Bone marrow smear.
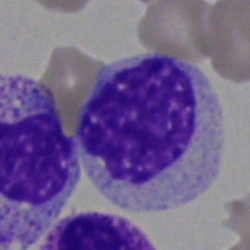
Q: What is the morphological classification of this cell?
A: This is an unidentifiable cell.